Bone marrow aspirate smear: 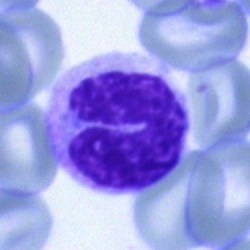 Cell at the center identified as a neutrophil (segmented).